Peripheral blood film.
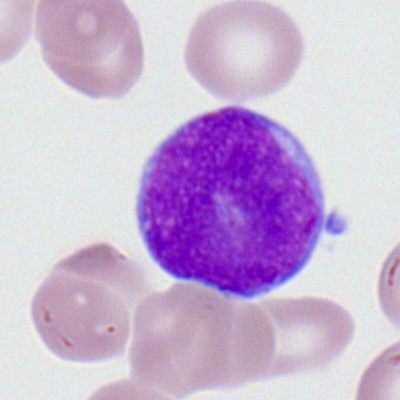

Impression → myeloid blast.